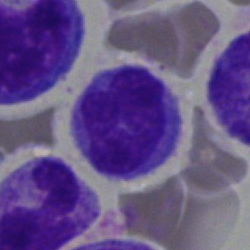
This is a monocyte.